Bone marrow smear:
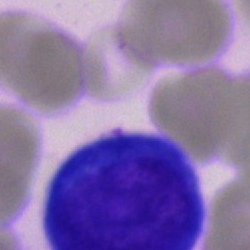
Classification = blast.